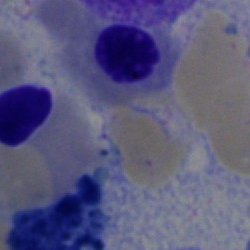

Q: What is the morphological classification of this cell?
A: Nucleated red cell.